Bone marrow smear: 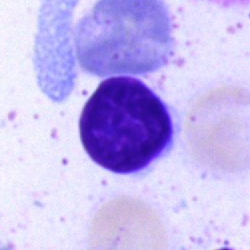 A lymphocyte.